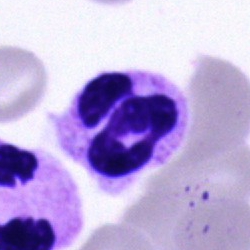Single-cell crop from a bone marrow smear: neutrophil (segmented).